Bone marrow aspirate smear: 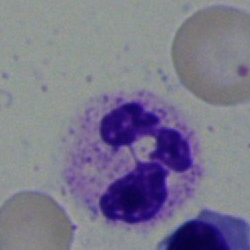The cell shown is a polymorphonuclear neutrophil.